Bone marrow smear: 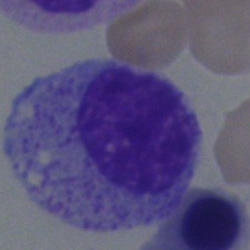Specimen: bone marrow smear.
Morphological class: myelocyte.
Lineage: myeloid.